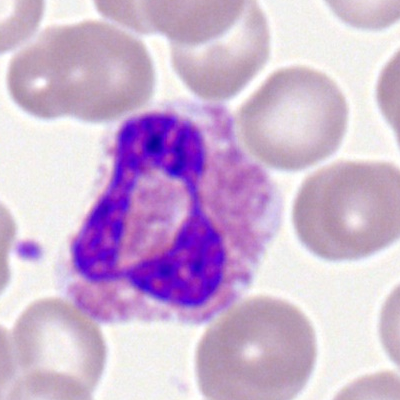
Q: What type of cell is this?
A: It is an eosinophilic granulocyte.